Bone marrow smear: 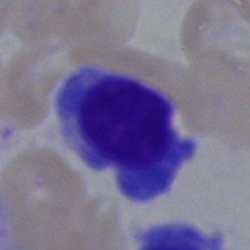

{"cell_type": "plasmacyte"}